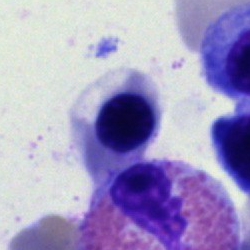Bone marrow aspirate smear, cell at the center — nucleated red cell.